Bone marrow smear.
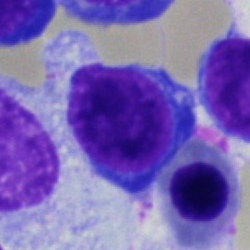
The cell shown is a lymphocyte.